Bone marrow smear — 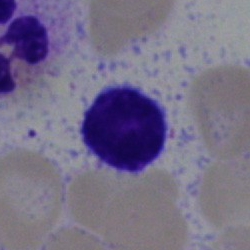 Impression — lymphocyte.